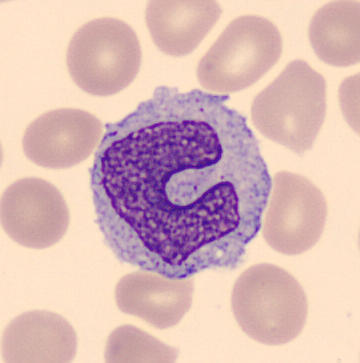

This is a monocyte.
Peripheral blood film.